Bone marrow aspirate smear. May-Grünwald-Giemsa stain:
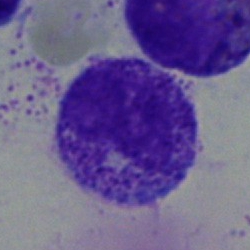
Impression — myelocyte.